Bone marrow aspirate smear: 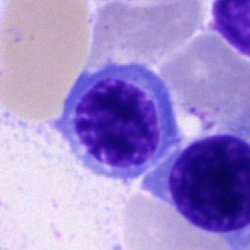

Morphological class: erythroblast.